Peripheral blood smear:
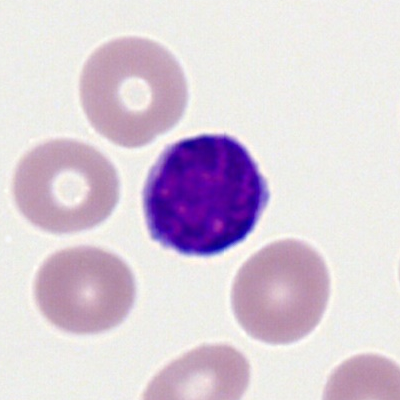
Morphological class = typical lymphocyte.